Bone marrow smear · 250×250 px · May-Grünwald-Giemsa/Pappenheim stain — 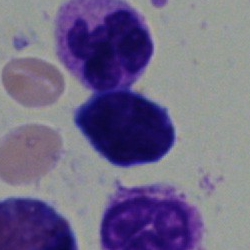
Q: Which cell type is shown here?
A: It is a lymphocyte.